Bone marrow smear. 250×250 px. Brightfield, 40× oil-immersion objective.
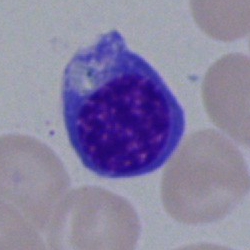Q: What is shown here?
A: It is an erythroblast.